Bone marrow aspirate smear:
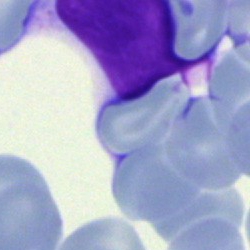
Artifact.